Peripheral blood smear:
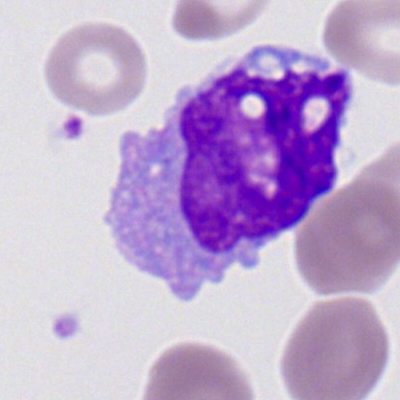
Specimen: peripheral blood film.
Cell: monocyte.
Lineage: myeloid.